Peripheral blood film.
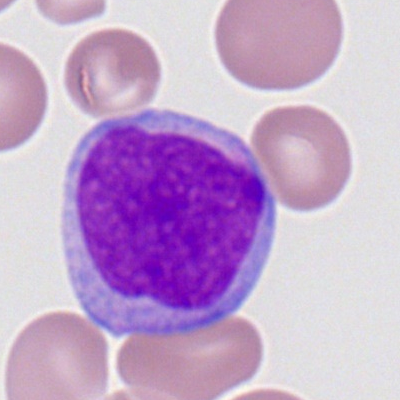
The classification is myeloid blast.